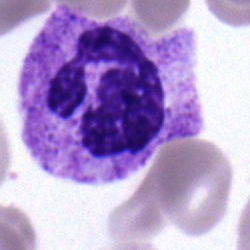 Cell type = polymorphonuclear neutrophil.